Bone marrow aspirate smear: 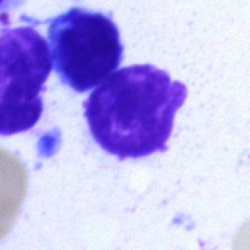
Q: What is shown here?
A: Artefact.